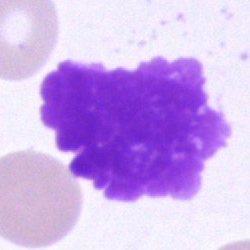
Bone marrow smear showing an artefact.